Bone marrow smear — 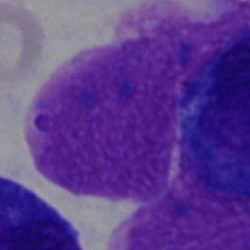Cell = artefact.